Single-cell crop. May-Grünwald-Giemsa stain. Bone marrow smear — 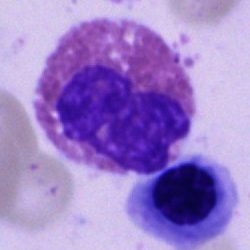Specimen: bone marrow aspirate smear.
Cell: eosinophil.